May-Grünwald-Giemsa stain · bone marrow aspirate smear: 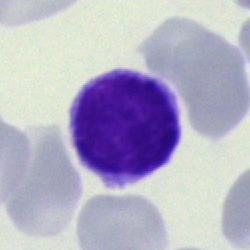

A lymphocyte.